Bone marrow aspirate smear
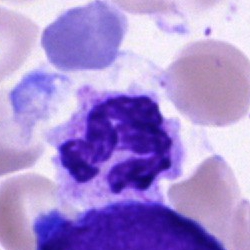 Morphology consistent with a neutrophil (segmented).